Bone marrow smear. Single-cell crop: 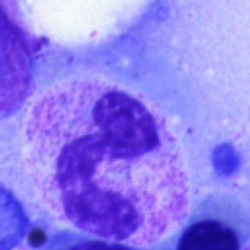
Showing a neutrophil (segmented).